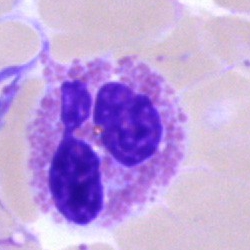Specimen: bone marrow smear.
Cell type: eosinophil.
Lineage: myeloid.